Bone marrow aspirate smear:
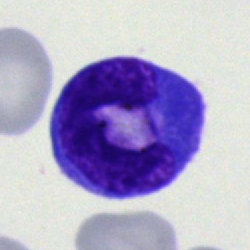
Classification = lymphocyte.